Bone marrow aspirate smear; brightfield, 40× oil-immersion objective: 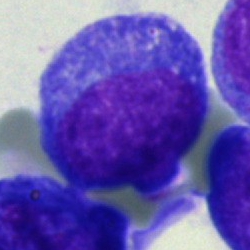

The cell shown is a blast.